Bone marrow aspirate smear; brightfield, 40× oil-immersion objective; 250 by 250 pixels
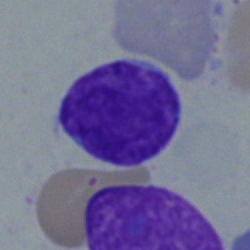

Impression — lymphocyte.